Bone marrow aspirate smear
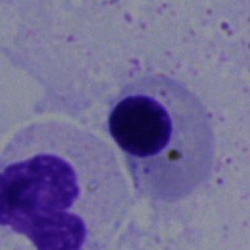

Q: What is shown here?
A: Normoblast.